100× oil immersion, 14.14 px/µm · peripheral blood film · field centered on one cell
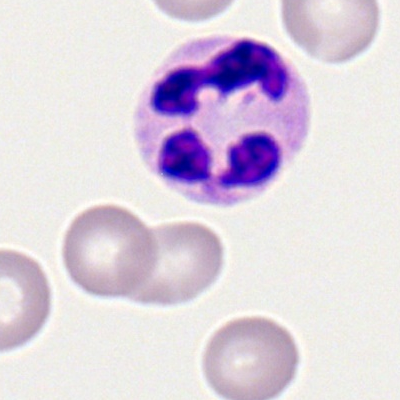 Cell: neutrophil (segmented).